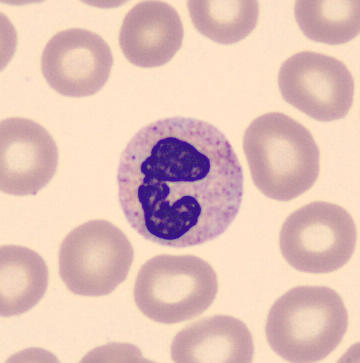Peripheral blood smear.

Cell: segmented neutrophil.